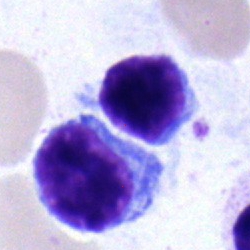Cell = lymphocyte.